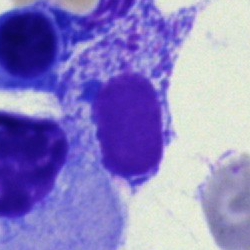
Showing an artefact.